Bone marrow smear
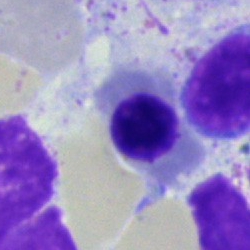Cell type: nucleated red cell.